Peripheral blood film: 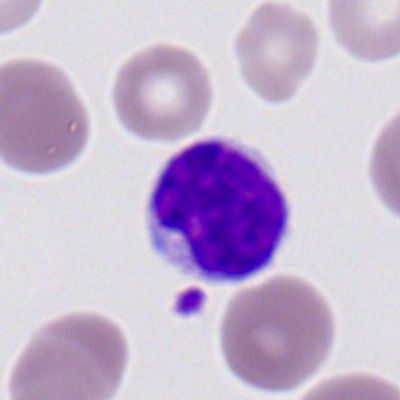

Cell type — typical lymphocyte.